Bone marrow smear: 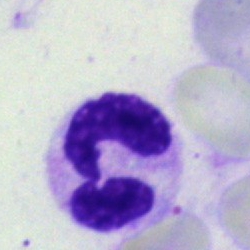 Showing a polymorphonuclear neutrophil.